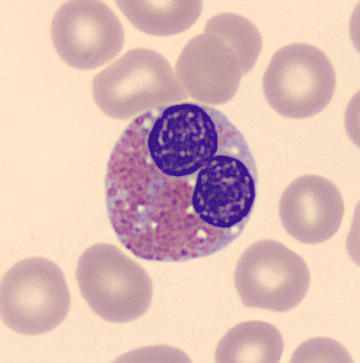
Identified as an eosinophil.

Preparation: Peripheral blood film.